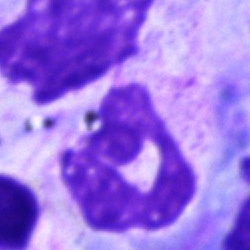 Classification: polymorphonuclear neutrophil.